Bone marrow aspirate smear; 250 by 250 pixels; field centered on one cell — 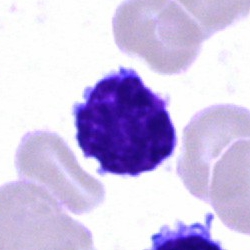
Q: What is the morphological classification of this cell?
A: Lymphocyte.